40× objective, oil immersion; bone marrow aspirate smear
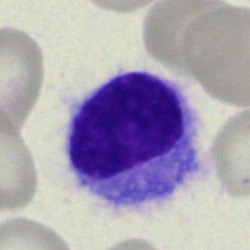 The cell type is hairy cell.